Bone marrow aspirate smear · single-cell crop — 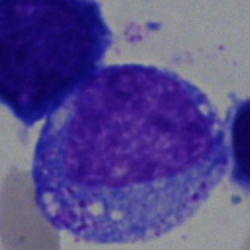
Cell at the center identified as a progranulocyte.